Brightfield microscopy, 40× oil immersion; bone marrow aspirate smear
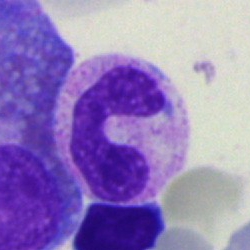
Showing a band neutrophil.